Bone marrow aspirate smear.
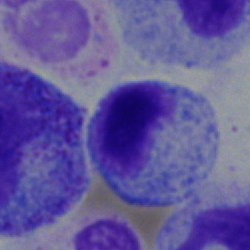Cell at the center identified as a myelocyte.